Bone marrow smear · cell of interest centered in the field: 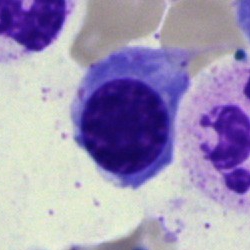 This is a nucleated red cell.